Bone marrow aspirate smear. Brightfield, 40× oil-immersion objective. Field centered on one cell — 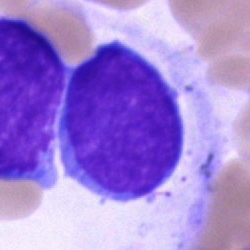
{"cell_type": "blast cell"}